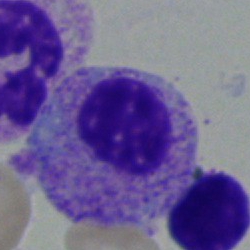
Morphological class = myelocyte.